Peripheral blood smear.
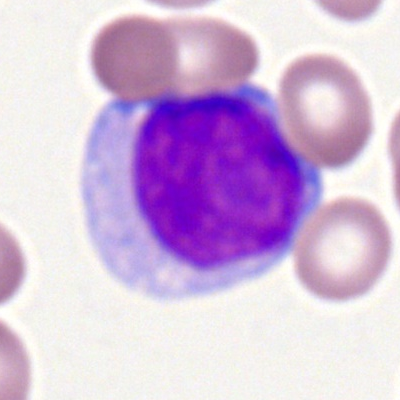
Morphology consistent with a myeloid blast.